Peripheral blood film · field centered on one cell.
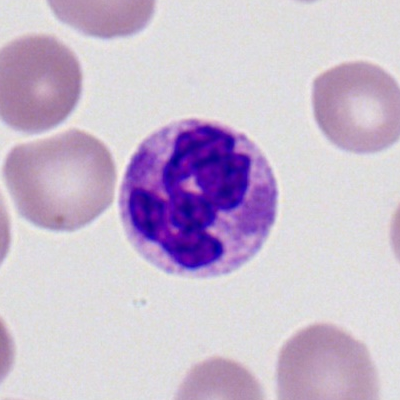
Impression — polymorphonuclear neutrophil.